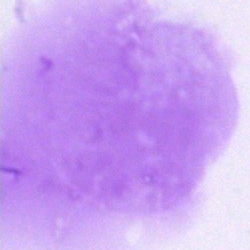 Impression → artefact.